Image size 250×250; 40× oil immersion; bone marrow aspirate smear: 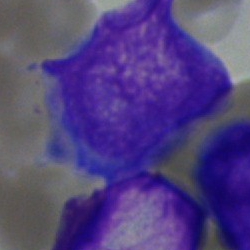 A blast.